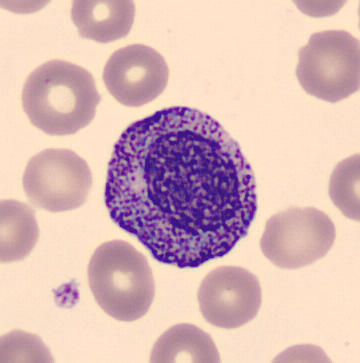
Peripheral blood smear showing a promyelocyte.